Bone marrow aspirate smear.
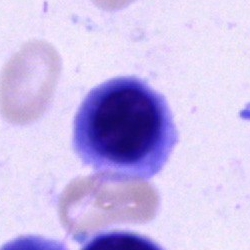 Cell type: nucleated red blood cell.